Bone marrow smear
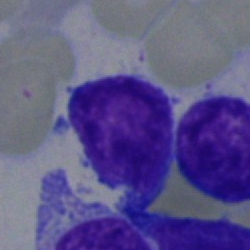Q: What type of cell is this?
A: It is a blast.